Peripheral blood film
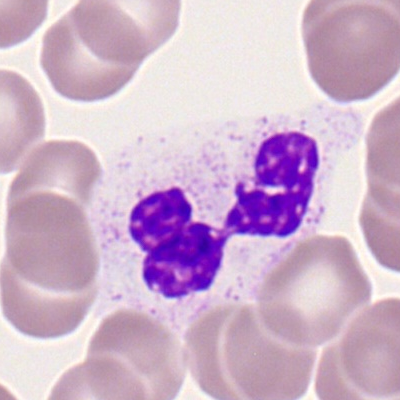 Morphology consistent with a neutrophil (segmented).